Bone marrow smear; single-cell crop — 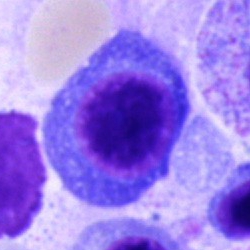

Q: Identify the cell.
A: Plasmacyte.